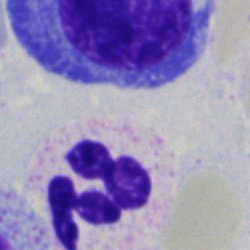

Cell at the center identified as a segmented neutrophil.